Peripheral blood film
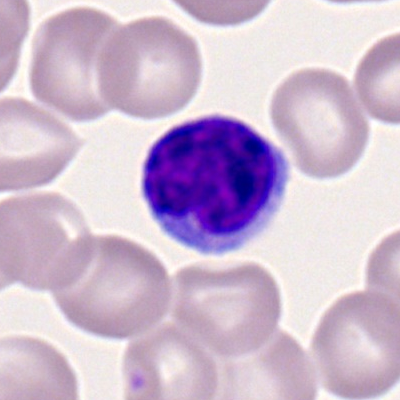 This is a lymphocyte.